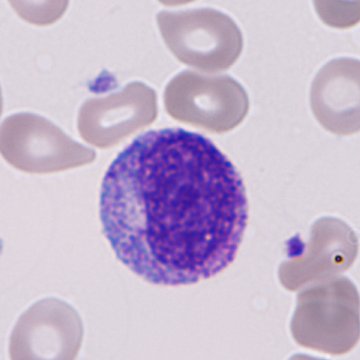
Cell type = immature granulocyte (promyelocyte, myelocyte or metamyelocyte).
Image: Peripheral blood film.